Pappenheim-stained · bone marrow aspirate smear — 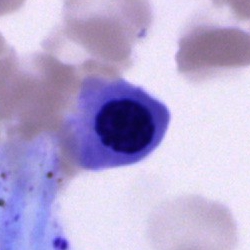
The cell shown is a normoblast.